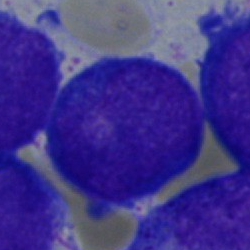 Q: Which cell type is shown here?
A: Blast.